Bone marrow smear
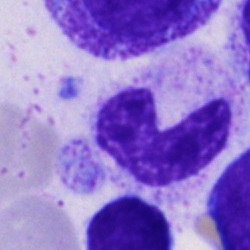

Impression — stab cell.